Bone marrow aspirate smear:
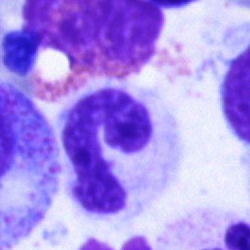Segmented neutrophil.